Brightfield, 40× oil-immersion objective. Bone marrow aspirate smear
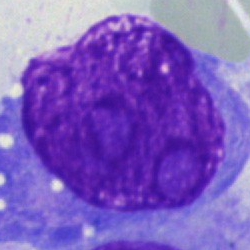 Showing an artefact.